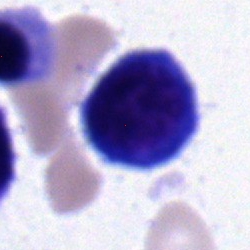 Specimen: bone marrow aspirate smear.
Cell type: nucleated red cell.
Lineage: erythroid.